Pappenheim-stained. Bone marrow aspirate smear:
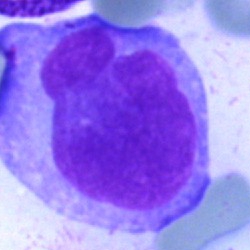
Morphology consistent with a blast.